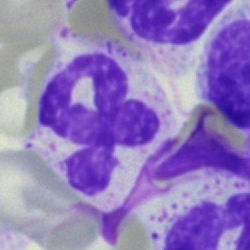

Bone marrow aspirate smear, cell at the center — neutrophil (segmented).